Brightfield, 40× oil-immersion objective. Bone marrow aspirate smear. 250×250 px:
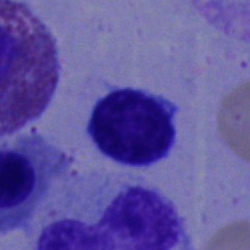
Specimen: bone marrow smear.
Cell: lymphocyte.